250×250. Bone marrow smear. Cropped around one cell
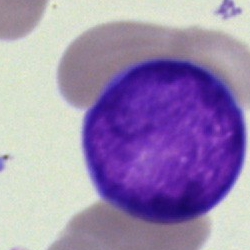
Cell at the center identified as a blast.